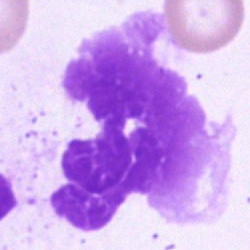

Bone marrow aspirate smear, cell at the center — artifact.